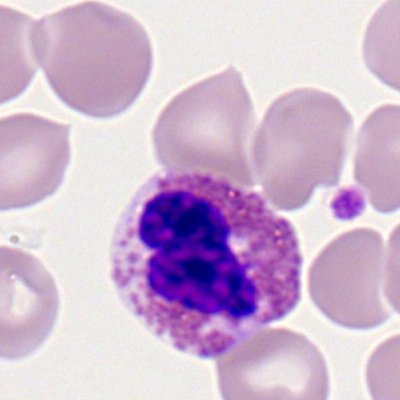 Specimen: peripheral blood film.
Morphological class: eosinophil.
Lineage: myeloid.